Cropped around one cell. 250×250 px. Bone marrow smear — 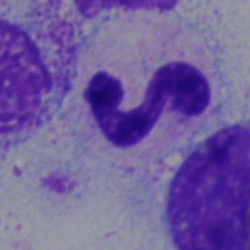

The cell shown is a polymorphonuclear neutrophil.